Peripheral blood film · cropped around one cell · 360×363.
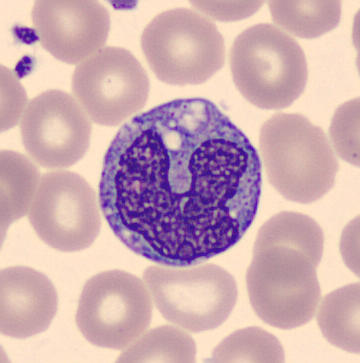Q: What type of cell is this?
A: It is a monocyte.